Bone marrow aspirate smear — 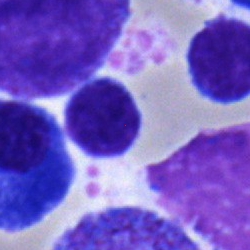Specimen: bone marrow smear.
Cell type: erythroblast.